Bone marrow aspirate smear; single-cell crop.
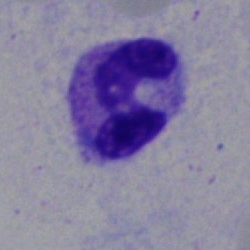 Cell = segmented neutrophil.